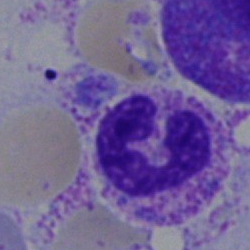 Showing a polymorphonuclear neutrophil.